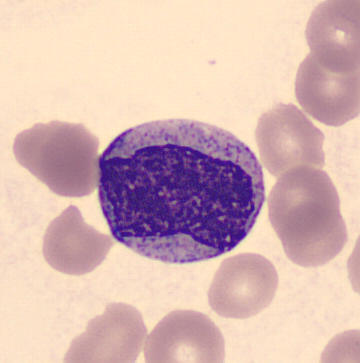Acquisition: May Grünwald-Giemsa stain · peripheral blood smear · automated cell imaging (CellaVision DM96).

Cell type = myelocyte.